40× objective, oil immersion. Bone marrow aspirate smear
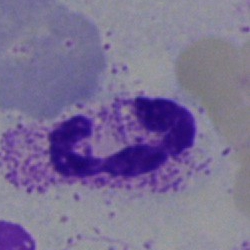This is a segmented neutrophil.